Bone marrow aspirate smear
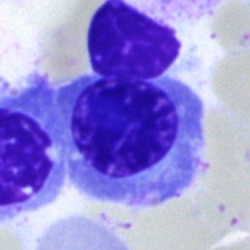 This is a nucleated red blood cell.